Cropped around one cell. Bone marrow smear
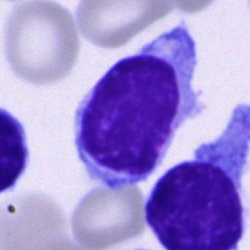 Cell at the center identified as a lymphocyte.